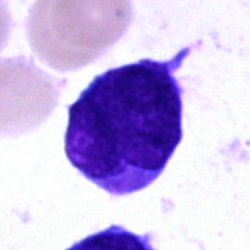Specimen: bone marrow smear.
Cell type: blast.